Bone marrow aspirate smear: 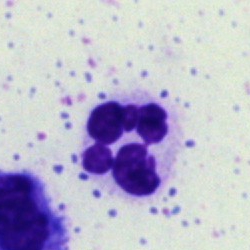 The cell type is neutrophil (segmented).